Bone marrow smear.
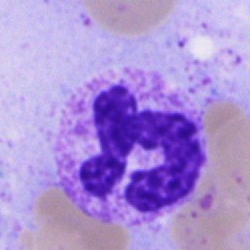

Specimen: bone marrow aspirate smear.
Cell type: segmented neutrophil.